Pappenheim-stained. 40× objective, oil immersion. Bone marrow smear: 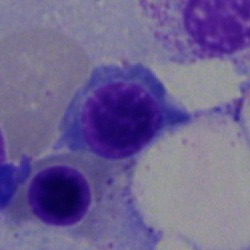
Morphological class: normoblast.